Bone marrow aspirate smear; 250×250: 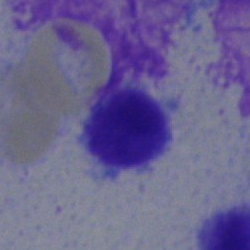Q: What is the morphological classification of this cell?
A: It is a lymphocyte.